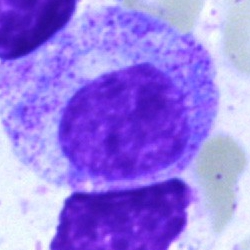

Morphology consistent with a myelocyte.